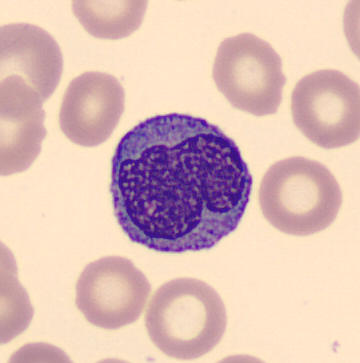

Image: Peripheral blood film · CellaVision DM96 · 360 by 363 pixels. Monocyte.